40× objective, oil immersion · bone marrow smear: 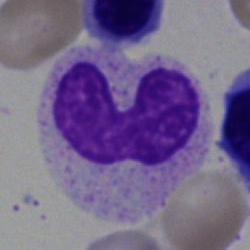 Q: What cell is this?
A: It is a neutrophil (band).